Bone marrow smear
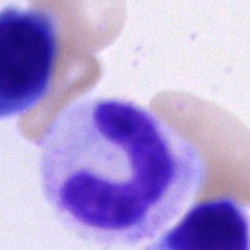

The cell type is stab cell.